Bone marrow aspirate smear. May-Grünwald-Giemsa stain: 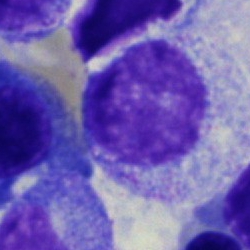Morphology — myelocyte.